Bone marrow smear — 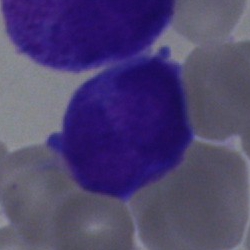Classification: blast cell.